Bone marrow smear · 250×250 · cell of interest centered in the field.
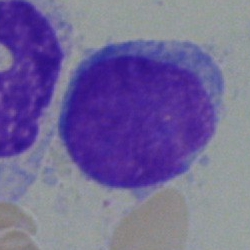Impression — blast cell.